Bone marrow aspirate smear. May-Grünwald-Giemsa/Pappenheim stain: 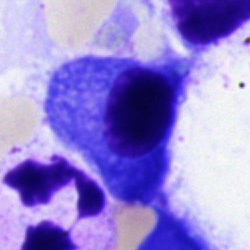

The morphological class is plasma cell.